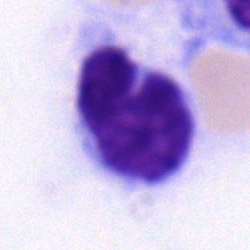

Q: What is shown here?
A: Lymphocyte.